250×250. Bone marrow aspirate smear:
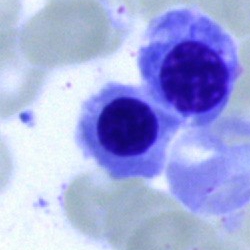 Q: What type of cell is this?
A: Normoblast.